Single-cell crop · brightfield, 40× oil-immersion objective · bone marrow smear — 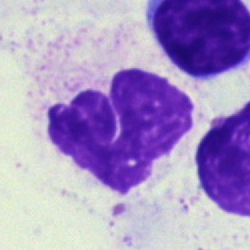 Cell: artefact.